Bone marrow smear
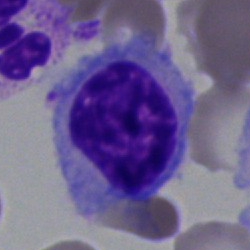Morphological class: lymphocyte.